Bone marrow smear · brightfield, 40× oil-immersion objective · image size 250×250: 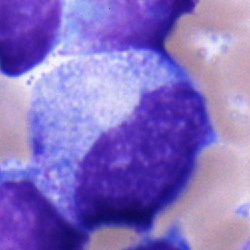Cell type — promyelocyte.